Bone marrow smear: 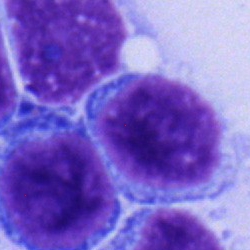 Q: What type of cell is this?
A: A lymphocyte.